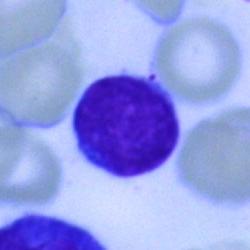Specimen: bone marrow aspirate smear.
Cell type: lymphocyte.
Lineage: lymphoid.